Image size 250×250. Cropped around one cell. Bone marrow smear: 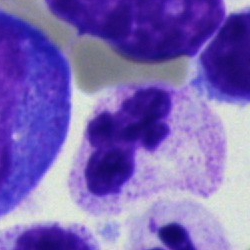
The cell is segmented neutrophil.